Field centered on one cell · bone marrow aspirate smear · 40× objective, oil immersion: 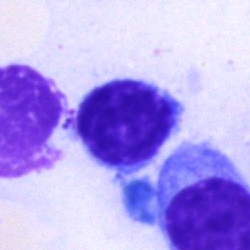
Specimen: bone marrow smear.
Cell type: lymphocyte.
Lineage: lymphoid.